Romanowsky-stained · peripheral blood smear — 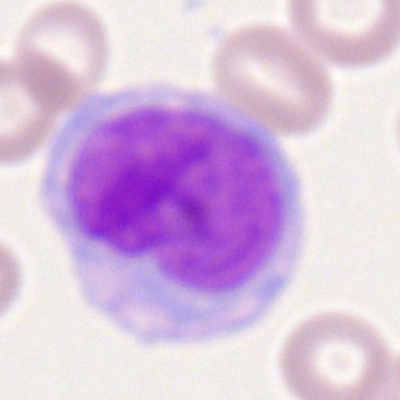This is a monocyte.